Bone marrow smear. Field centered on one cell. 250×250
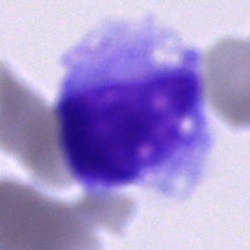Showing an unidentifiable cell.